Bone marrow smear.
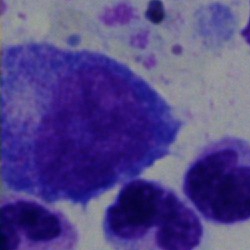A promyelocyte.